Bone marrow aspirate smear. Brightfield microscopy, 40× oil immersion — 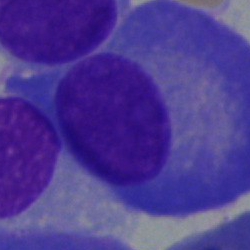

Classification = plasmacyte.